Bone marrow aspirate smear. Single-cell crop
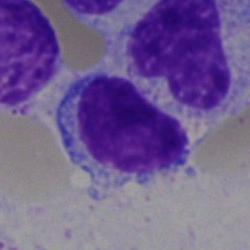 Cell at the center identified as a lymphocyte.